Bone marrow aspirate smear.
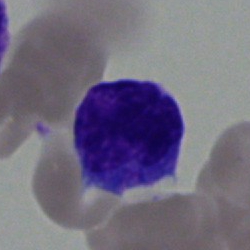Cell — lymphocyte.